Bone marrow smear
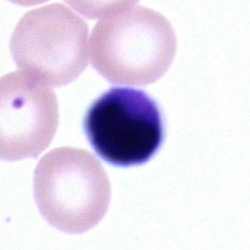

An unidentifiable cell.